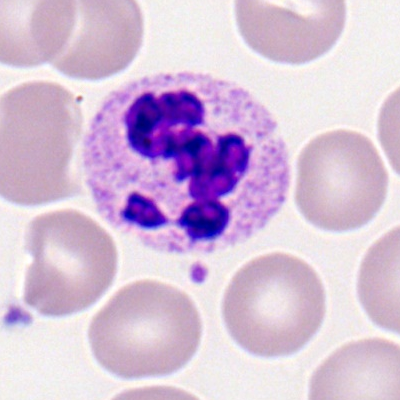

Specimen: peripheral blood film.
Cell: polymorphonuclear neutrophil.
Lineage: myeloid.